Bone marrow smear · cell of interest centered in the field · brightfield, 40× oil-immersion objective: 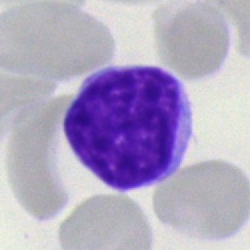

{"cell_type": "lymphocyte", "lineage": "lymphoid"}